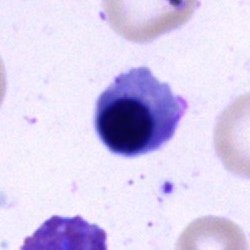
Impression — nucleated red cell.